Bone marrow smear · brightfield, 40× oil-immersion objective
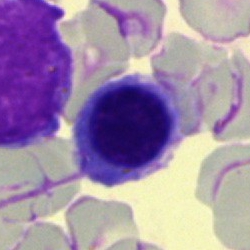The cell shown is a normoblast.